Bone marrow aspirate smear
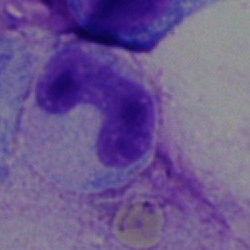
{"cell_type": "band neutrophil"}